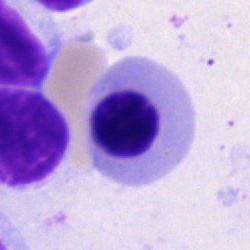Q: Which cell type is shown here?
A: A normoblast.